Bone marrow smear
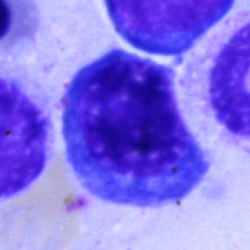Q: What type of cell is this?
A: Nucleated red blood cell.